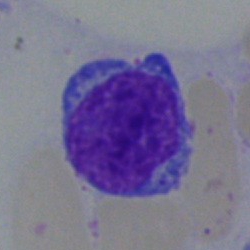 Cell type = lymphocyte.